Field centered on one cell · bone marrow aspirate smear — 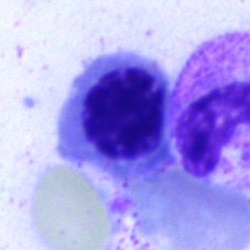

This is a nucleated red cell.